Bone marrow smear: 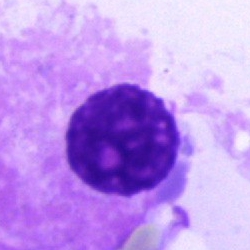

Q: What is shown here?
A: Plasmacyte.